Automated cell imaging (CellaVision DM96); peripheral blood smear; image size 360×363: 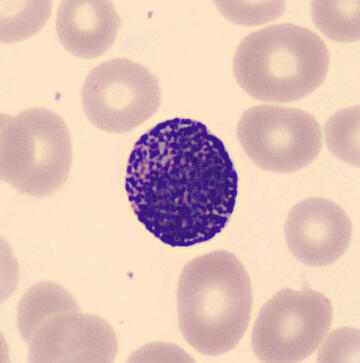Cell type = basophil.